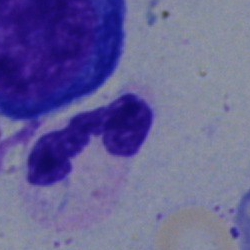The cell shown is a polymorphonuclear neutrophil.